Bone marrow aspirate smear; cell of interest centered in the field: 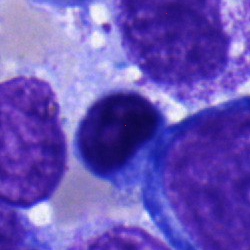Showing a lymphocyte.